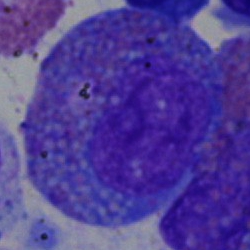
Q: What is shown here?
A: This is a promyelocyte.